Bone marrow smear.
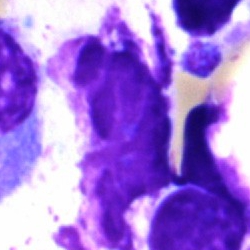

The classification is artifact.